Bone marrow aspirate smear
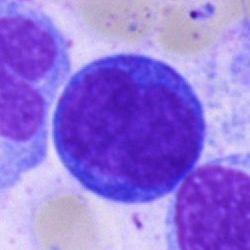 Cell type: blast cell.